Bone marrow smear
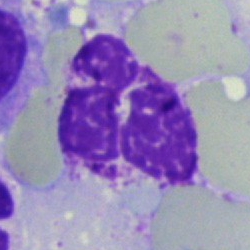
Artifact.